Bone marrow aspirate smear · image size 250×250 · cropped around one cell:
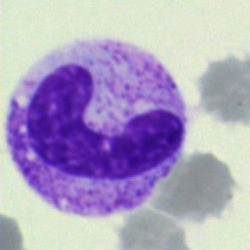

Morphological class: band-form neutrophil.